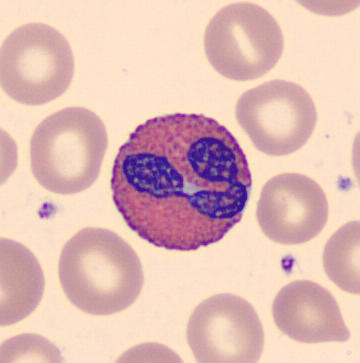Classification: eosinophil. Preparation: Peripheral blood smear.